Bone marrow aspirate smear: 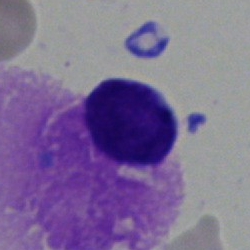

Cell: lymphocyte.